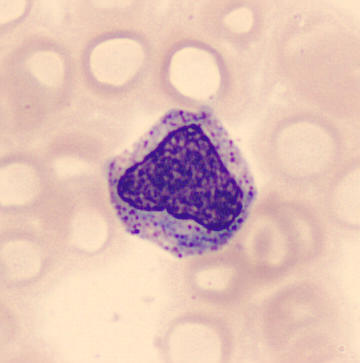Cell of interest centered in the field. Peripheral blood film.

Cell type: myelocyte.